Bone marrow smear:
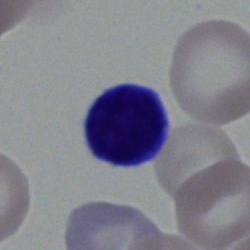
Q: What type of cell is this?
A: A lymphocyte.